Single-cell crop · bone marrow aspirate smear.
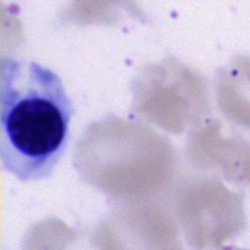Cell type = nucleated red blood cell.